Bone marrow aspirate smear; cropped around one cell:
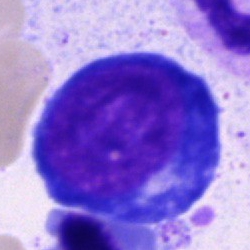 Specimen: bone marrow aspirate smear.
Morphological class: pronormoblast.